Bone marrow smear: 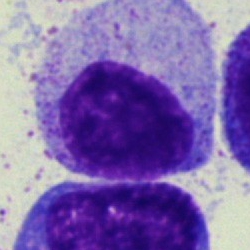

The cell type is myelocyte.